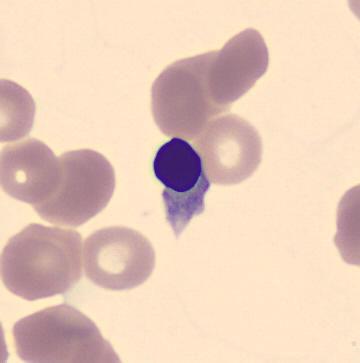Morphological class = nucleated red cell.